Romanowsky-type stain · peripheral blood smear · 400 by 400 pixels
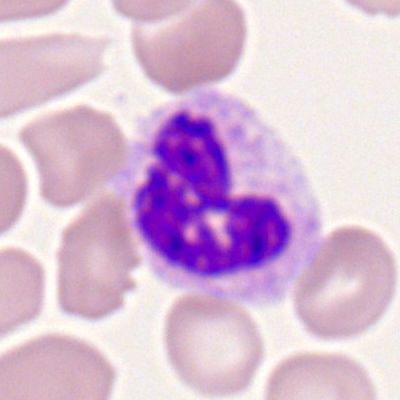Impression — segmented neutrophil.